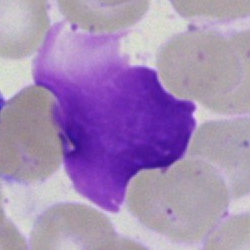Q: What is shown here?
A: It is an artifact.